Bone marrow smear — 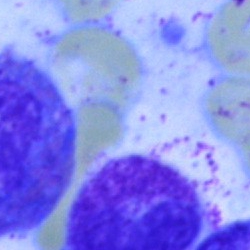 Impression → artefact.